Bone marrow smear · image size 250×250
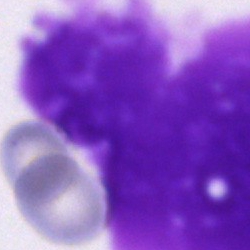Specimen: bone marrow aspirate smear.
Cell type: artifact.